Single-cell crop; peripheral blood smear — 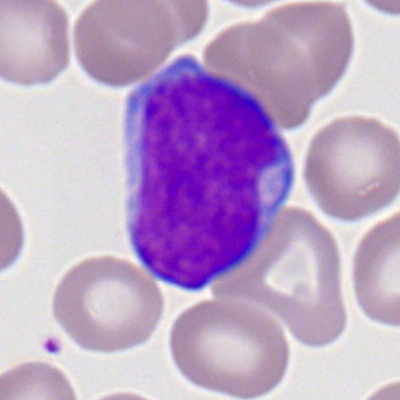Classification — myeloblast.